Bone marrow smear
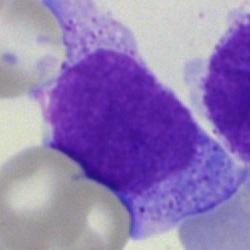

Impression → blast cell.